Bone marrow smear: 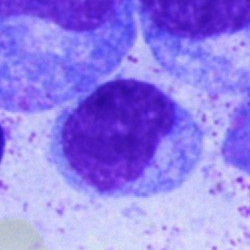 Q: Identify the cell.
A: Lymphocyte.